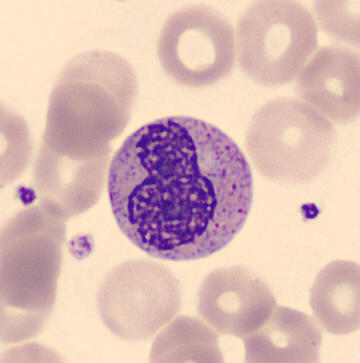
Cell type — metamyelocyte. Peripheral blood smear · 360×363 px.